Peripheral blood smear: 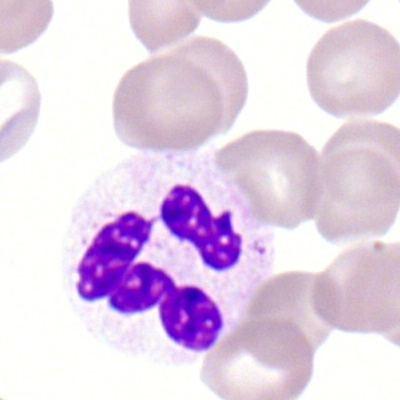Specimen: peripheral blood smear.
Classification: neutrophil (segmented).
Lineage: myeloid.